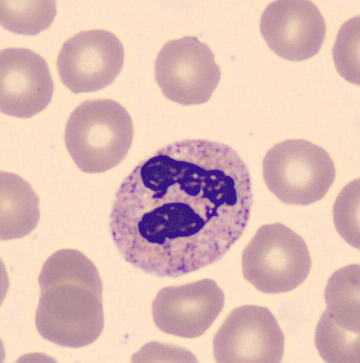 Q: What is shown here?
A: A neutrophil (segmented).